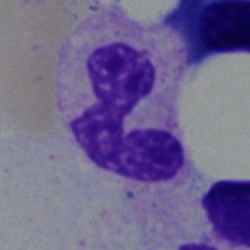 This is a neutrophil (segmented).